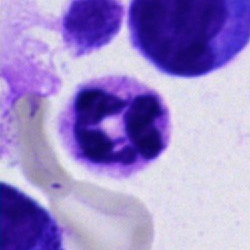
Q: Which cell type is shown here?
A: It is a segmented neutrophil.